May-Grünwald-Giemsa stain · 250×250 px · bone marrow aspirate smear.
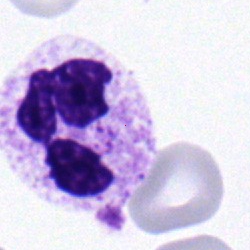Segmented neutrophil.